Bone marrow smear
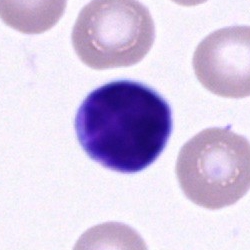

Cell — lymphocyte.